250×250. Bone marrow smear
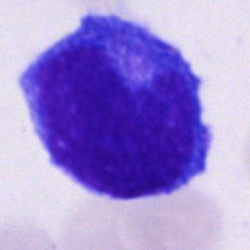An unidentifiable cell.